Bone marrow smear · field centered on one cell — 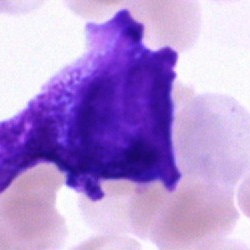
A blast.